250×250 px; bone marrow smear; cropped around one cell.
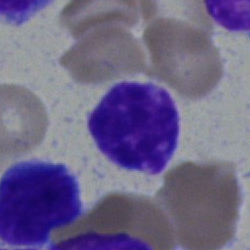This is a lymphocyte.